400×400 px. Brightfield, 100× oil-immersion objective. Peripheral blood smear — 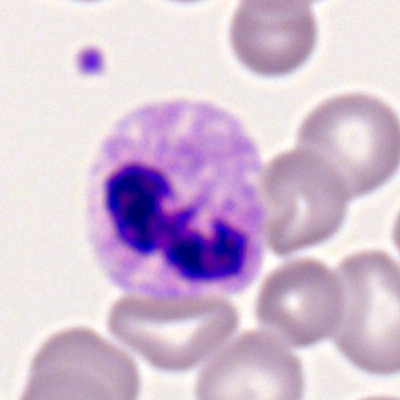 Morphology consistent with a neutrophil (segmented).